Bone marrow aspirate smear.
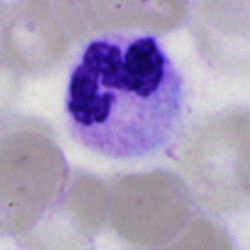Morphological class — polymorphonuclear neutrophil.